Bone marrow aspirate smear
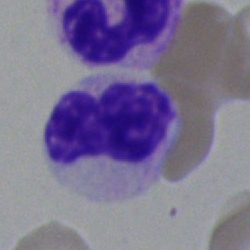
Classification: band-form neutrophil.